Bone marrow smear: 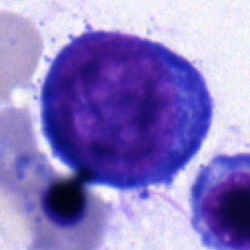

Showing a pronormoblast.